Bone marrow smear; 40× objective, oil immersion.
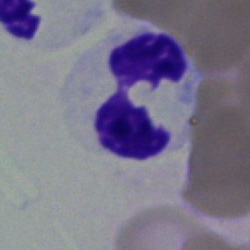Q: Identify the cell.
A: Neutrophil (segmented).